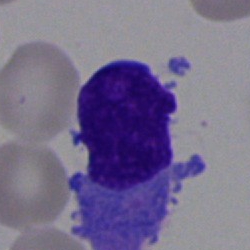 Specimen: bone marrow smear.
Cell: lymphocyte.
Lineage: lymphoid.